Brightfield microscopy, 40× oil immersion; bone marrow smear; 250×250 px.
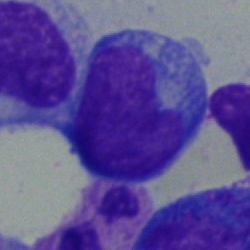 Blast.